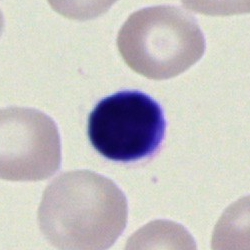

Impression — lymphocyte.